Bone marrow smear: 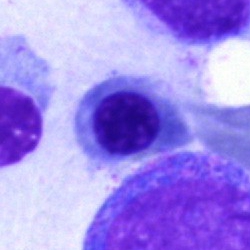 Impression — normoblast.